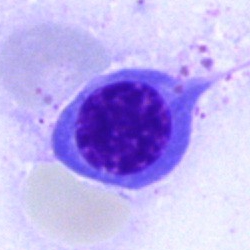 Cell type — nucleated red blood cell.